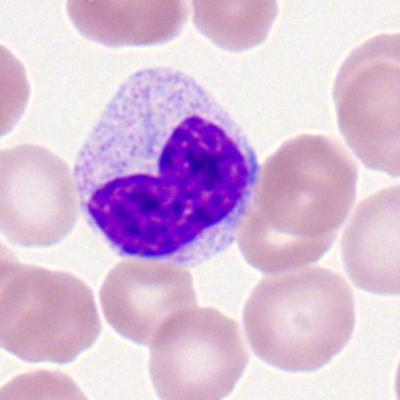
Classification = neutrophil (band).